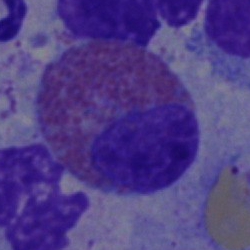

Eosinophil.